Image size 250×250. Bone marrow aspirate smear: 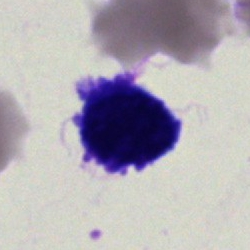 Cell = artefact.